Field centered on one cell. Bone marrow smear — 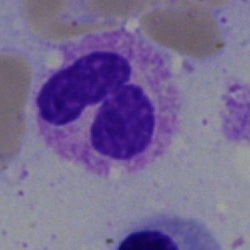The cell shown is a neutrophil (segmented).